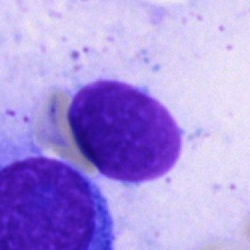

Cell: artefact.